400 by 400 pixels; peripheral blood smear — 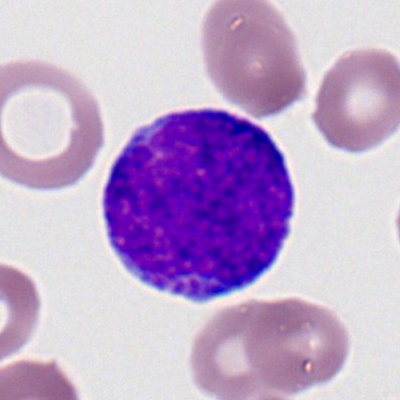Classification — myeloblast.